Bone marrow smear. 40× oil immersion:
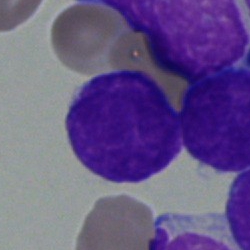

Q: What is shown here?
A: This is a blast cell.